Brightfield, 40× oil-immersion objective · bone marrow smear.
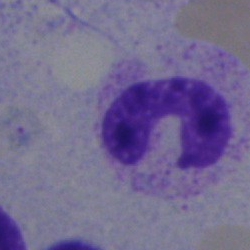

Showing a band-form neutrophil.